Cell of interest centered in the field; bone marrow aspirate smear:
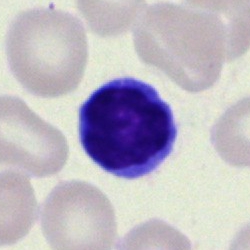 {"cell_type": "lymphocyte", "lineage": "lymphoid"}